May-Grünwald-Giemsa stain · bone marrow smear · brightfield, 40× oil-immersion objective — 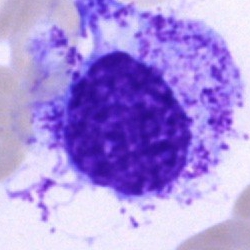Q: Identify the cell.
A: This is a myelocyte.